Peripheral blood film. 400 by 400 pixels:
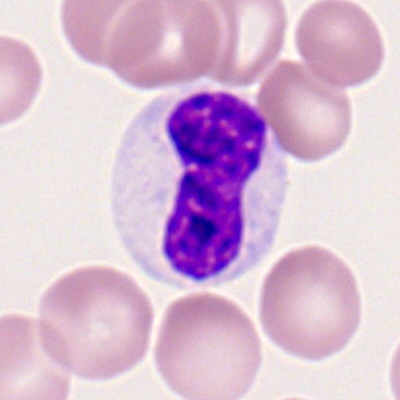

The cell type is stab cell.